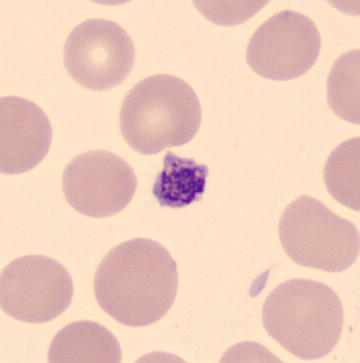Peripheral blood smear showing a thrombocyte.